40× objective, oil immersion · 250×250 px · bone marrow smear:
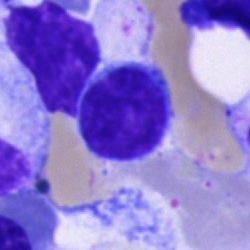

Q: What is shown here?
A: A lymphocyte.